Bone marrow smear:
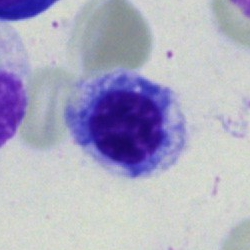
Specimen: bone marrow aspirate smear.
Classification: normoblast.